Bone marrow smear:
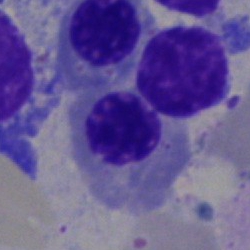
Morphological class — erythroblast.